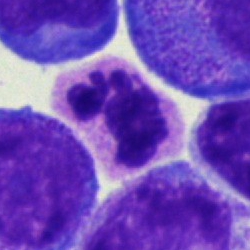 Q: Identify the cell.
A: A segmented neutrophil.